May-Grünwald-Giemsa/Pappenheim stain · cropped around one cell · bone marrow smear — 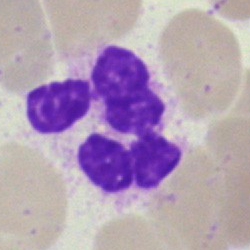 Classification = segmented neutrophil.